Single-cell crop · bone marrow aspirate smear · brightfield microscopy, 40× oil immersion — 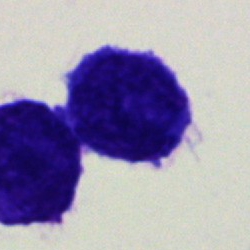
Impression — blast cell.